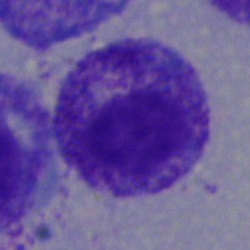
Morphological class — myelocyte.